Bone marrow smear · May-Grünwald-Giemsa/Pappenheim stain
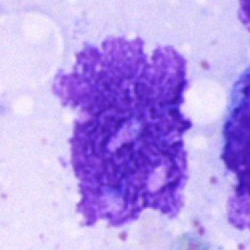Cell at the center identified as an artifact.